Bone marrow aspirate smear:
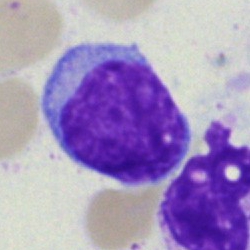Specimen: bone marrow aspirate smear.
Cell type: blast.